Bone marrow smear:
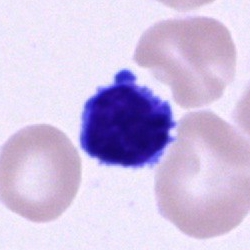

Specimen: bone marrow aspirate smear.
Morphological class: lymphocyte.
Lineage: lymphoid.